Bone marrow aspirate smear; MGG-stained: 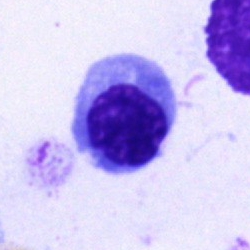 Cell type = erythroblast.